Peripheral blood smear:
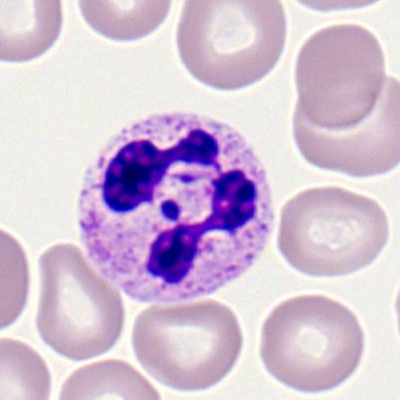

The cell shown is a polymorphonuclear neutrophil.